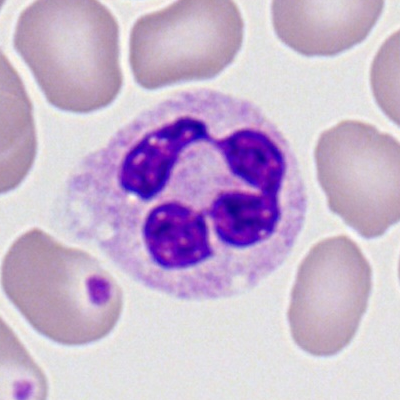 Q: Which cell type is shown here?
A: This is a polymorphonuclear neutrophil.